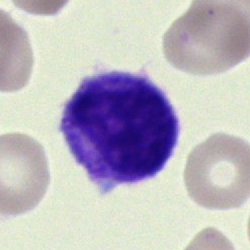Lymphocyte.